Bone marrow aspirate smear
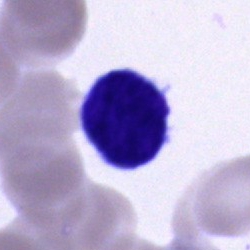

Specimen: bone marrow smear.
Morphological class: lymphocyte.